Bone marrow smear.
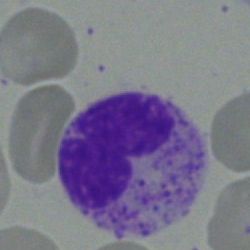

Cell at the center identified as a segmented neutrophil.